Bone marrow aspirate smear. 250×250. Cell of interest centered in the field — 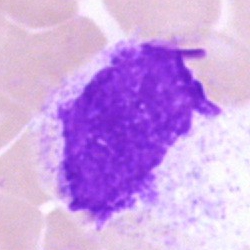
Cell at the center identified as an artefact.